Bone marrow aspirate smear — 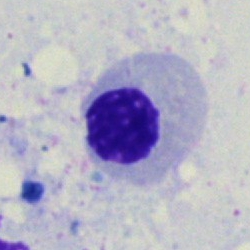Cell type = nucleated red cell.